Cropped around one cell · 250×250 px · bone marrow aspirate smear
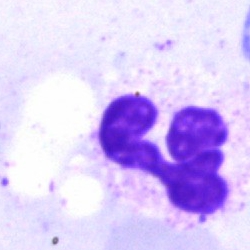Classification — neutrophil (segmented).